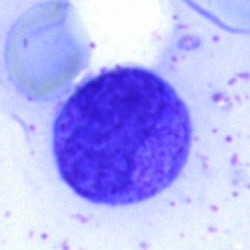 Single-cell crop from a bone marrow smear: stab cell.